May-Grünwald-Giemsa/Pappenheim stain; bone marrow aspirate smear; cropped around one cell.
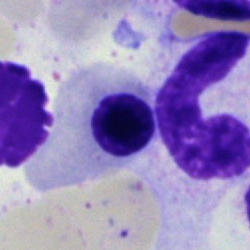Morphological class — erythroblast.